250×250; bone marrow smear; cell of interest centered in the field.
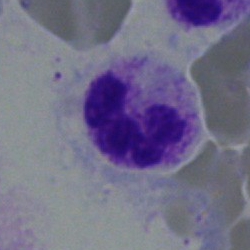The cell shown is a neutrophil (segmented).